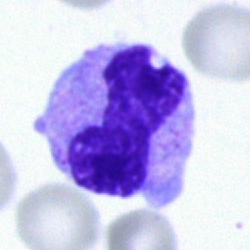 Morphology → band neutrophil.